Bone marrow smear; MGG-stained — 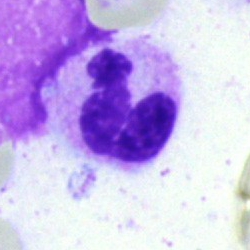

The cell shown is a polymorphonuclear neutrophil.